Bone marrow smear — 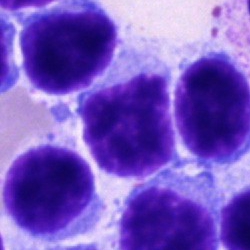Lymphocyte.